Bone marrow smear: 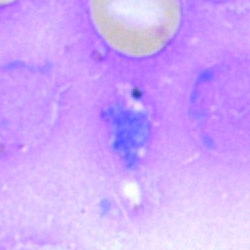Morphology consistent with an artifact.